Bone marrow smear: 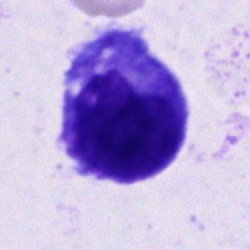

This is an unidentifiable cell.